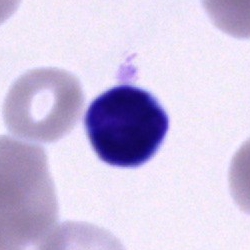 The classification is artifact.